Bone marrow aspirate smear · 40× oil immersion · single-cell crop — 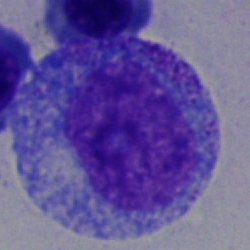
{"cell_type": "promyelocyte"}